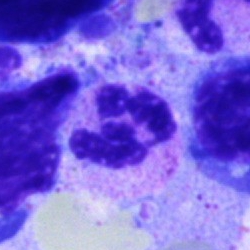
Cell type — segmented neutrophil.